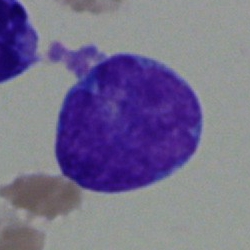Blast.